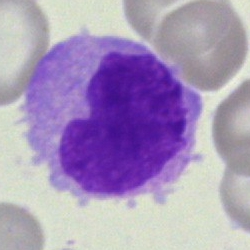
The classification is monocyte.